Bone marrow aspirate smear; brightfield microscopy, 40× oil immersion; 250×250: 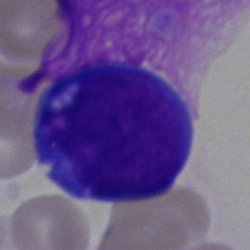Morphology consistent with a blast cell.